400×400 px; peripheral blood film: 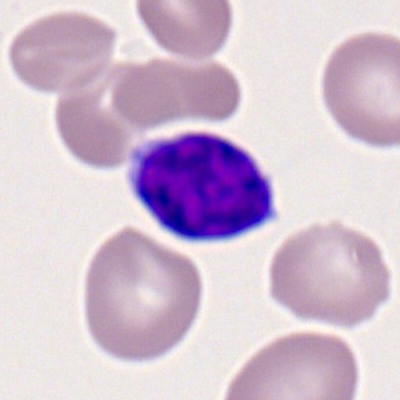
This is a lymphocyte.